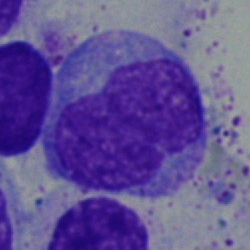 Impression — monocyte.